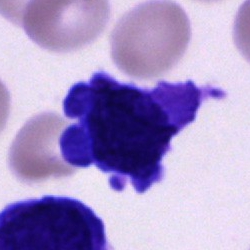Impression → unidentifiable cell.